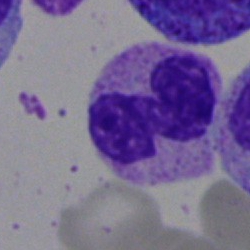 Q: What type of cell is this?
A: This is a polymorphonuclear neutrophil.